Bone marrow aspirate smear:
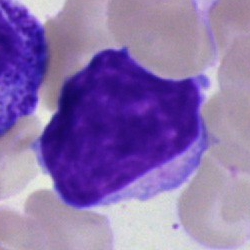

Morphological class = lymphocyte.